Bone marrow smear — 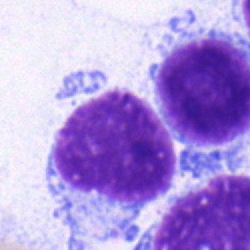 Q: Which cell type is shown here?
A: A lymphocyte.